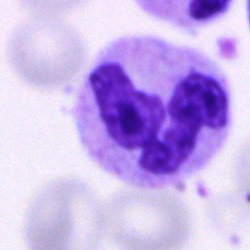 The cell shown is a neutrophil (segmented).